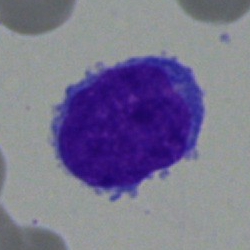Single-cell crop from a bone marrow smear: blast cell.